Bone marrow smear. 250 by 250 pixels:
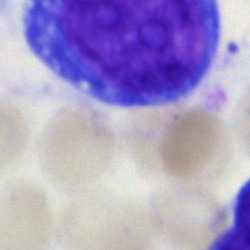An unidentifiable cell.